Peripheral blood film — 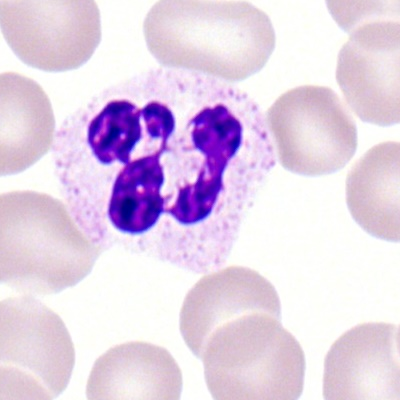Specimen: peripheral blood film.
Morphological class: segmented neutrophil.
Lineage: myeloid.